MGG-stained. Bone marrow smear: 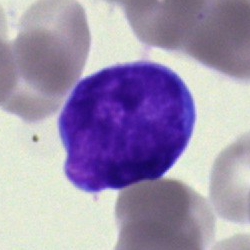Q: Which cell type is shown here?
A: It is a blast cell.